Brightfield, 40× oil-immersion objective · May-Grünwald-Giemsa stain · bone marrow smear: 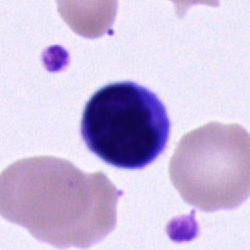

Cell: lymphocyte.